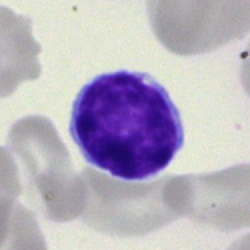Specimen: bone marrow aspirate smear.
Cell type: lymphocyte.